Bone marrow aspirate smear:
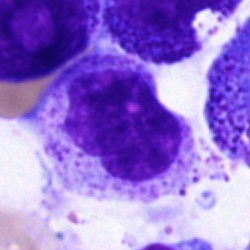
Showing a metamyelocyte.